Bone marrow smear: 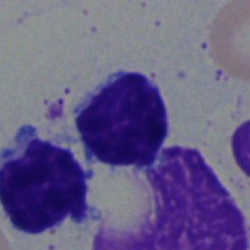 Q: Which cell type is shown here?
A: This is a lymphocyte.